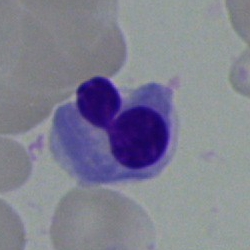
Impression — nucleated red cell.